Bone marrow smear; 40× objective, oil immersion: 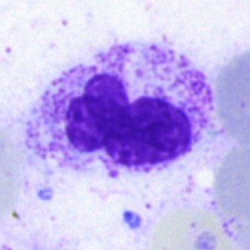 Impression → segmented neutrophil.